Single-cell crop; bone marrow smear — 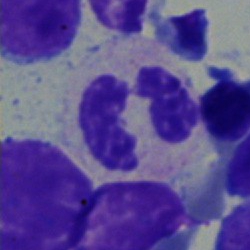

{"cell_type": "polymorphonuclear neutrophil"}